250×250; bone marrow aspirate smear; 40× oil immersion — 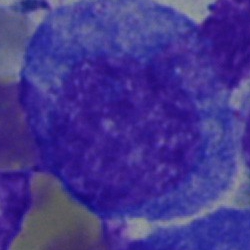

Classification — progranulocyte.